250 by 250 pixels; bone marrow aspirate smear
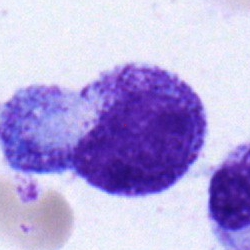
Q: What cell is this?
A: This is a myelocyte.